Bone marrow smear
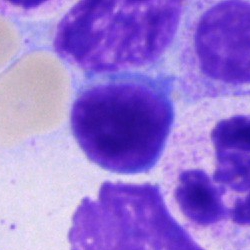
Classification = lymphocyte.